Bone marrow aspirate smear: 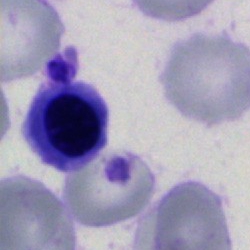This is a normoblast.